Brightfield, 40× oil-immersion objective; bone marrow smear
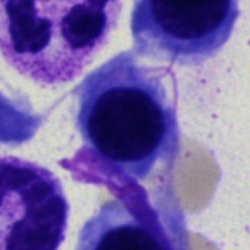

Q: What is shown here?
A: Nucleated red cell.